Bone marrow aspirate smear: 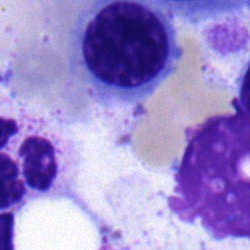
{"cell_type": "erythroblast", "lineage": "erythroid"}